Bone marrow aspirate smear. Brightfield microscopy, 40× oil immersion: 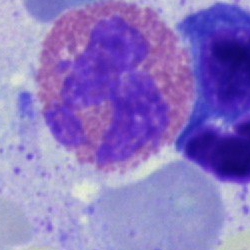
Q: What is the morphological classification of this cell?
A: Eosinophil.